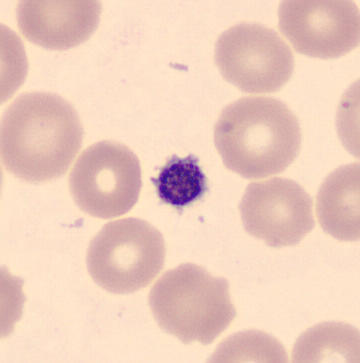 Cell type: thrombocyte.